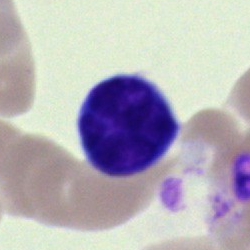 The morphological class is lymphocyte.